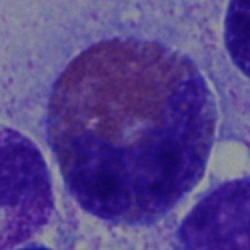
Morphological class = eosinophilic granulocyte.